Bone marrow smear.
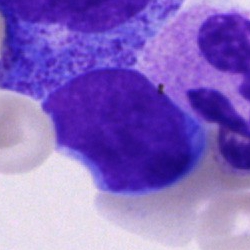 Impression → unidentifiable cell.